250 by 250 pixels; Pappenheim-stained; bone marrow smear
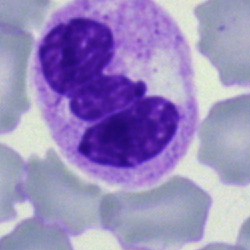 Morphological class — polymorphonuclear neutrophil.